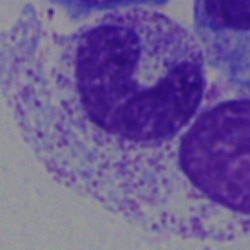

Cell type: neutrophil (band).